Brightfield, 40× oil-immersion objective. Bone marrow aspirate smear.
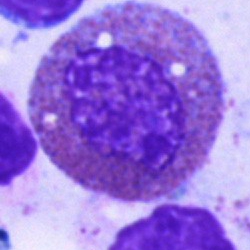
Impression — eosinophilic granulocyte.